Bone marrow aspirate smear
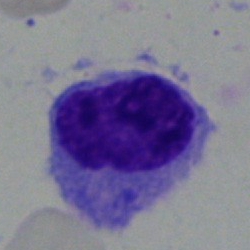 Morphological class = hairy cell.